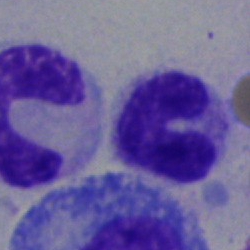
The classification is band-form neutrophil.